Bone marrow aspirate smear; cell of interest centered in the field
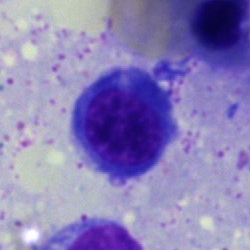The cell is normoblast.